Bone marrow aspirate smear · brightfield, 40× oil-immersion objective — 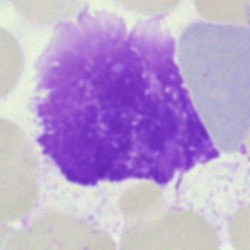
Cell at the center identified as an artefact.